Bone marrow smear.
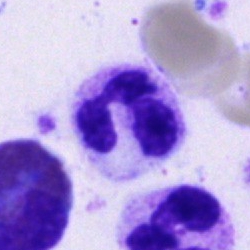Polymorphonuclear neutrophil.